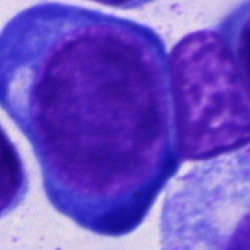
A pronormoblast.